Bone marrow smear:
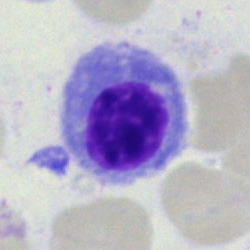
{"cell_type": "normoblast"}